Bone marrow smear. Single-cell crop
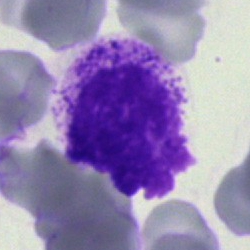

The morphological class is artifact.